Bone marrow aspirate smear; field centered on one cell.
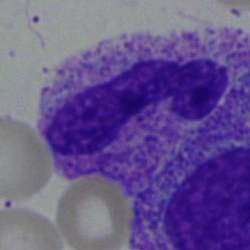 Q: What is shown here?
A: It is a band neutrophil.